Peripheral blood film:
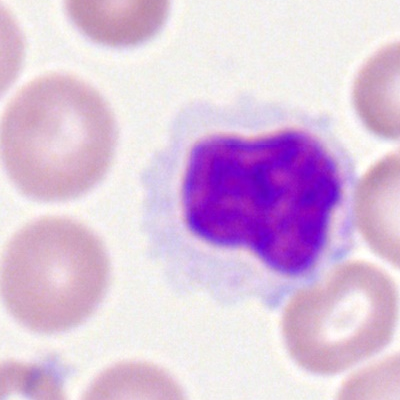

Q: Which cell type is shown here?
A: This is a lymphocyte.